Bone marrow smear:
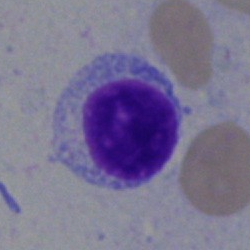
Q: What type of cell is this?
A: This is a lymphocyte.